Bone marrow smear:
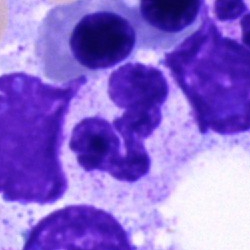Q: Identify the cell.
A: A segmented neutrophil.